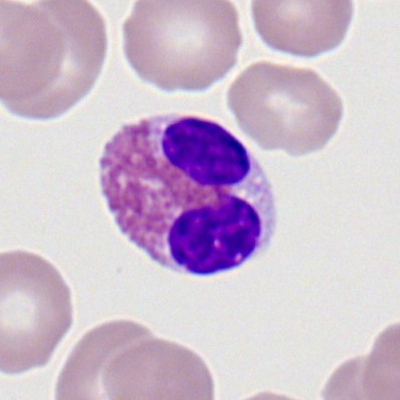
Single-cell crop from a peripheral blood smear: eosinophilic granulocyte.